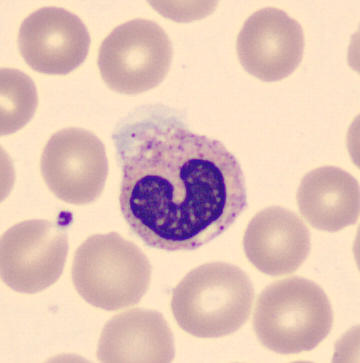Showing a band-form neutrophil. Acquisition: Peripheral blood film.